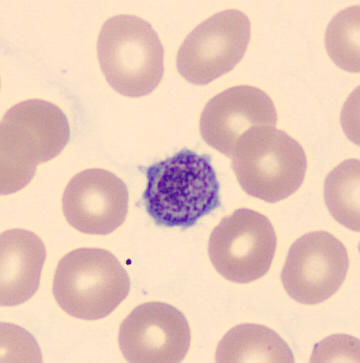
Q: What is this?
A: A thrombocyte.